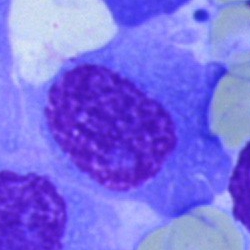

Classification: plasmacyte.